Bone marrow aspirate smear · cell of interest centered in the field.
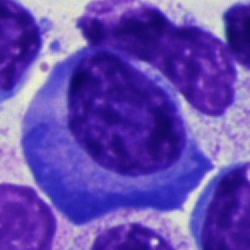Morphology — plasmacyte.